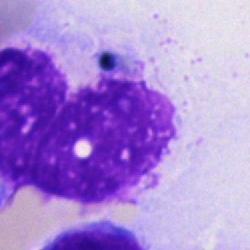

Specimen: bone marrow aspirate smear.
Cell: artefact.